Bone marrow smear.
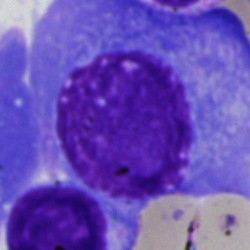Cell type — plasma cell.